Bone marrow aspirate smear:
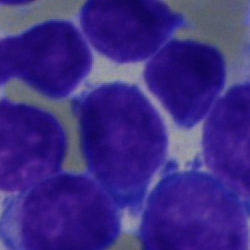Cell type = blast.